Bone marrow aspirate smear. Field centered on one cell — 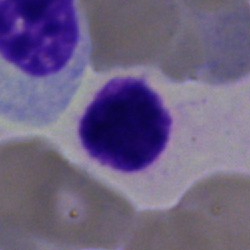 The cell is basophilic granulocyte.